40× oil immersion; bone marrow smear:
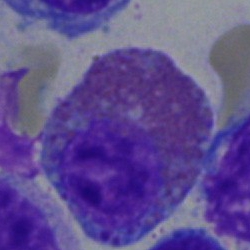 Cell at the center identified as an eosinophil.